Bone marrow aspirate smear · image size 250×250 · MGG-stained
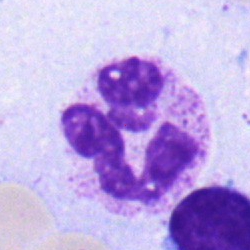
The morphological class is polymorphonuclear neutrophil.